Bone marrow aspirate smear; Pappenheim-stained; 250×250 px.
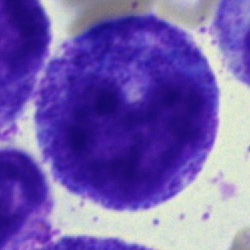

Cell: promyelocyte.